Peripheral blood film
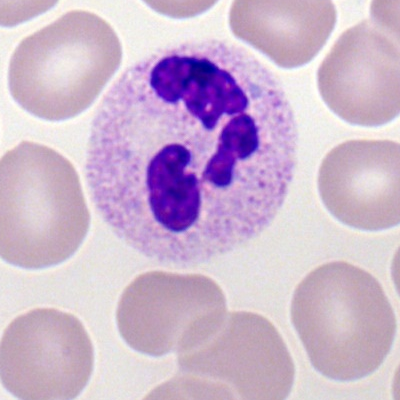 The cell is neutrophil (segmented).